Pappenheim-stained. Bone marrow smear. 40× oil immersion
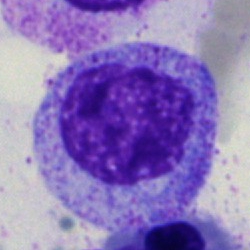Specimen: bone marrow smear.
Morphological class: promyelocyte.
Lineage: myeloid.